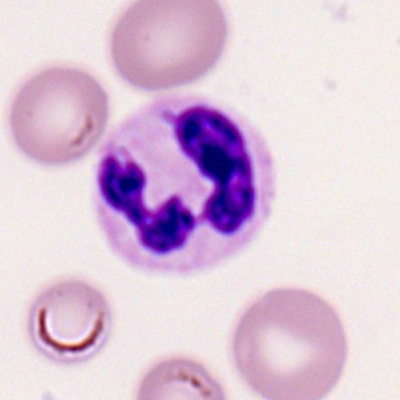Cell at the center identified as a neutrophil (segmented).